250×250 px · bone marrow aspirate smear.
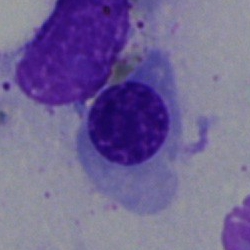This is a nucleated red cell.